Peripheral blood smear; 360 by 363 pixels:
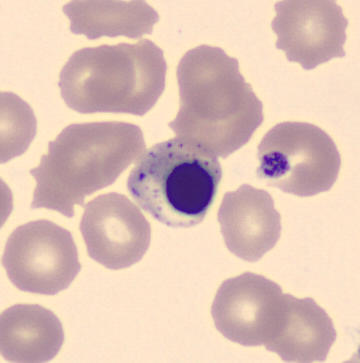Nucleated red cell.